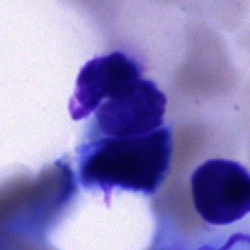
Q: What is shown here?
A: It is an artifact.